Bone marrow aspirate smear: 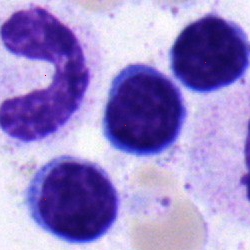

Cell at the center identified as a lymphocyte.